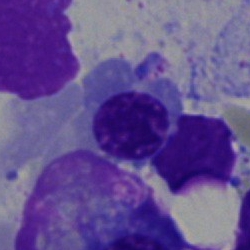

Specimen: bone marrow smear.
Cell: erythroblast.